Bone marrow aspirate smear · 250×250 px — 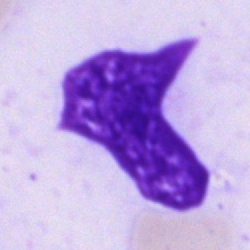 Morphological class = artefact.